Bone marrow aspirate smear: 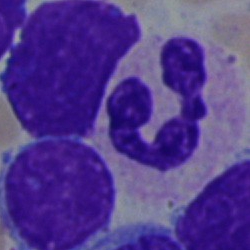 This is a segmented neutrophil.